Bone marrow aspirate smear; single-cell crop: 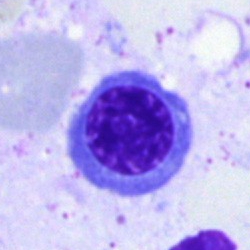The cell type is erythroblast.